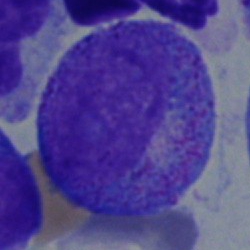 Q: What cell is this?
A: A promyelocyte.